Bone marrow aspirate smear · 250×250
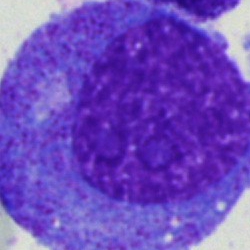

Progranulocyte.